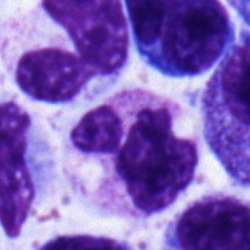

Q: Which cell type is shown here?
A: This is a segmented neutrophil.